Image size 250×250. Bone marrow aspirate smear. Brightfield, 40× oil-immersion objective: 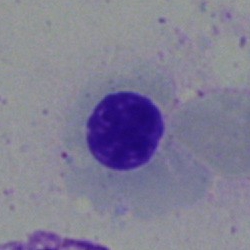A nucleated red blood cell.